May-Grünwald-Giemsa stain · brightfield, 40× oil-immersion objective · bone marrow smear — 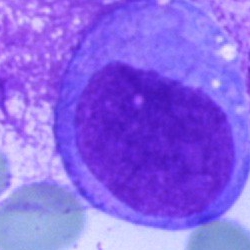
Blast.